Bone marrow smear:
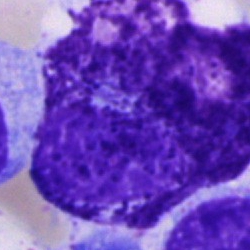 The classification is cell not matching the other categories.